Bone marrow aspirate smear
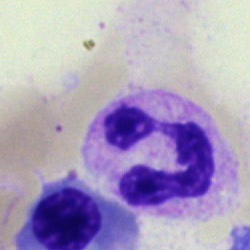 Q: Which cell type is shown here?
A: It is a neutrophil (segmented).